Bone marrow aspirate smear — 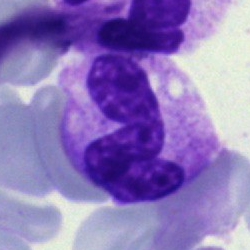 Classification = polymorphonuclear neutrophil.